Single-cell crop · bone marrow smear
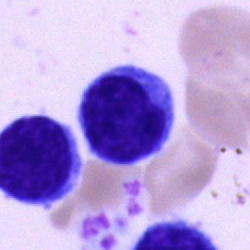Showing a lymphocyte.